250 by 250 pixels. 40× oil immersion. Bone marrow smear.
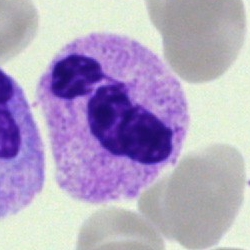 The cell shown is a polymorphonuclear neutrophil.